Bone marrow aspirate smear · 250×250 · brightfield microscopy, 40× oil immersion: 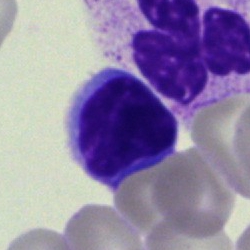
Morphology → lymphocyte.